Bone marrow aspirate smear.
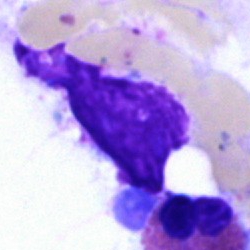 Morphological class: artifact.